40× oil immersion · bone marrow aspirate smear:
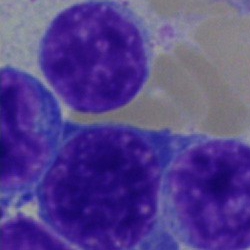 Q: Which cell type is shown here?
A: This is a lymphocyte.